400 by 400 pixels · Romanowsky stain · peripheral blood film:
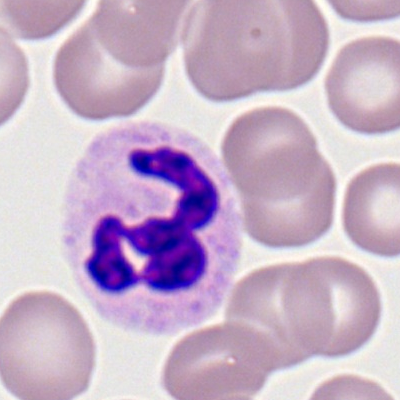 Q: Identify the cell.
A: It is a neutrophil (segmented).